Bone marrow aspirate smear · MGG-stained
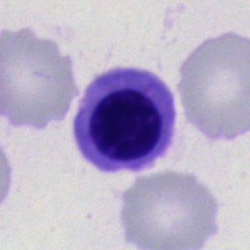Q: What is the morphological classification of this cell?
A: Erythroblast.